Bone marrow smear.
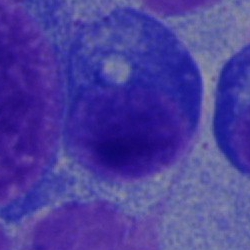
Morphology consistent with a plasma cell.